250×250 px; bone marrow aspirate smear:
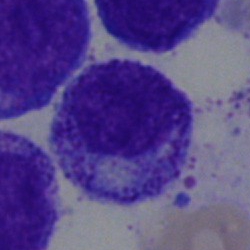 Morphology — promyelocyte.